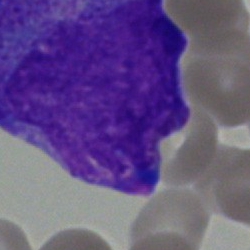
A blast on a bone marrow smear.